Peripheral blood film; 100× oil immersion, 14.14 px/µm.
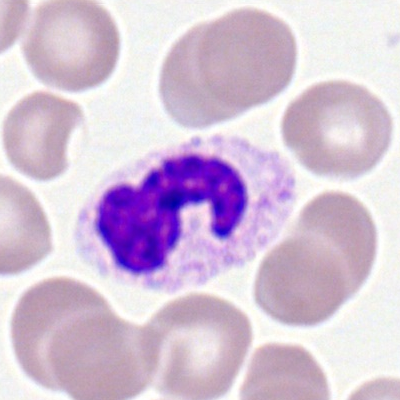
Morphology → neutrophil (segmented).